Bone marrow aspirate smear
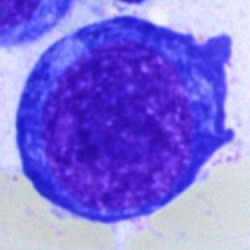

Q: What is shown here?
A: This is a normoblast.